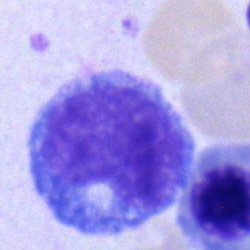 Showing a monocyte.